Bone marrow aspirate smear — 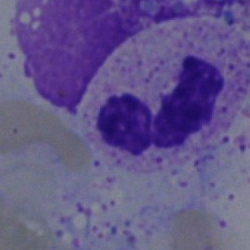
Cell type — segmented neutrophil.